Single-cell crop. Peripheral blood film. M8 digital microscope (Precipoint), 100× oil immersion
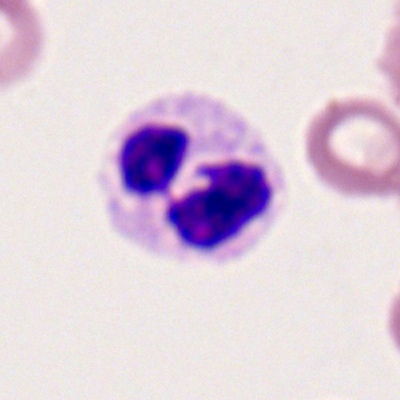

Segmented neutrophil.